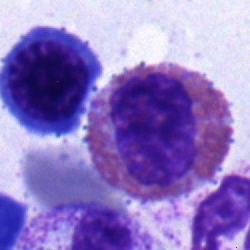

Q: What cell is this?
A: It is an eosinophil.